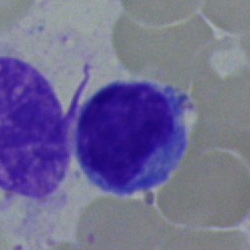
The classification is lymphocyte.